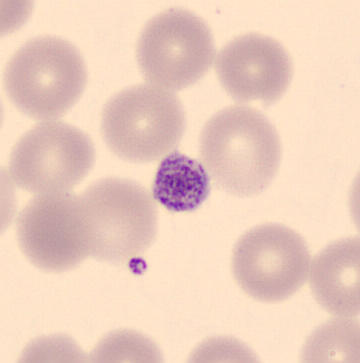 Acquisition: Peripheral blood film. Morphology consistent with a thrombocyte.